Bone marrow smear — 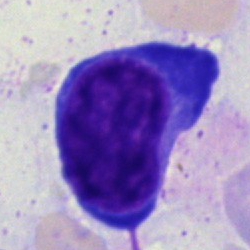

Erythroblast.